Brightfield microscopy, 40× oil immersion. Bone marrow aspirate smear:
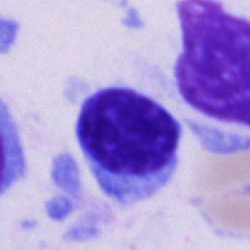 Cell — lymphocyte.